40× oil immersion; field centered on one cell; bone marrow smear
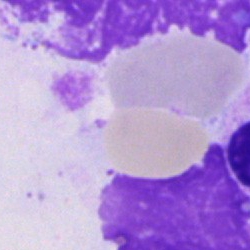

The classification is artifact.